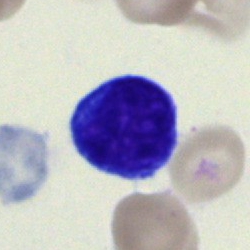
A lymphocyte on a bone marrow smear.